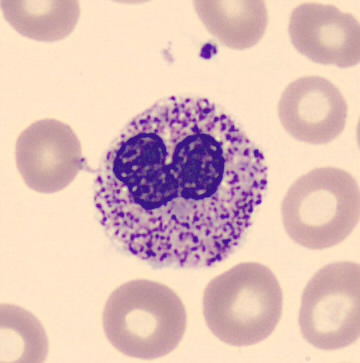
A stab cell. Preparation: 360×363 px · peripheral blood film.